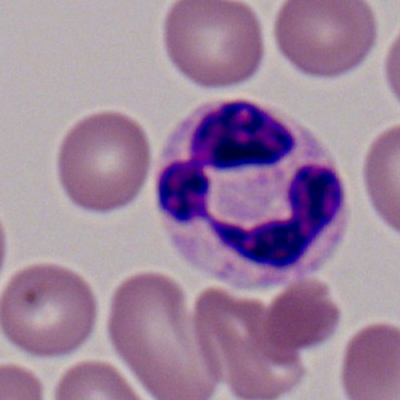 Cell at the center identified as a segmented neutrophil.